Cell of interest centered in the field · bone marrow smear · brightfield microscopy, 40× oil immersion.
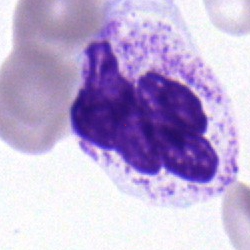 Q: What type of cell is this?
A: Polymorphonuclear neutrophil.